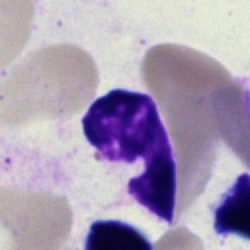
Single-cell crop from a bone marrow smear: artefact.